Image size 250×250 · bone marrow aspirate smear.
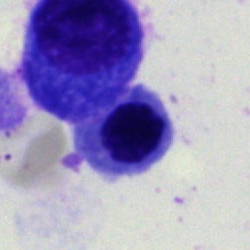Specimen: bone marrow aspirate smear.
Cell type: normoblast.